Bone marrow aspirate smear: 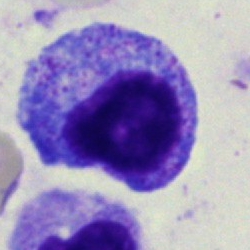
Classification = promyelocyte.